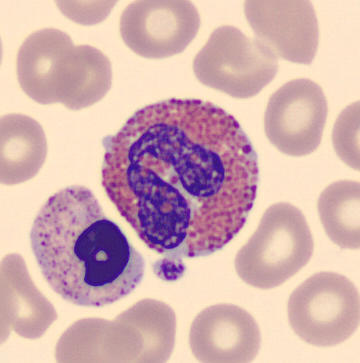 Peripheral blood smear.
{"cell_type": "eosinophilic granulocyte"}